Bone marrow aspirate smear — 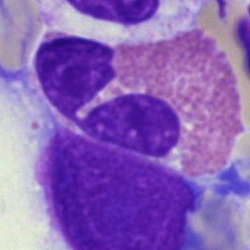 Q: What type of cell is this?
A: An eosinophilic granulocyte.